Bone marrow aspirate smear; MGG-stained:
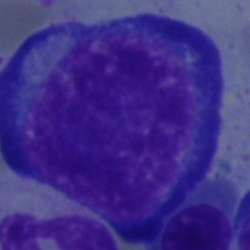

Morphological class = proerythroblast.